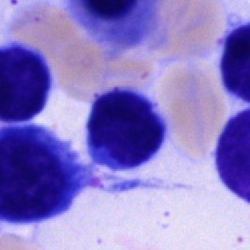
Bone marrow smear showing a lymphocyte.